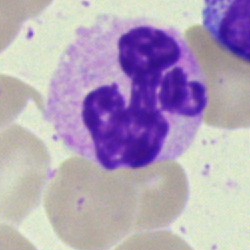 Showing a segmented neutrophil.